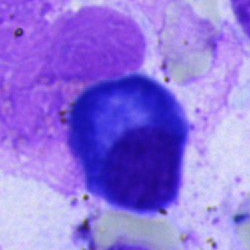

Cell at the center identified as a plasmacyte.